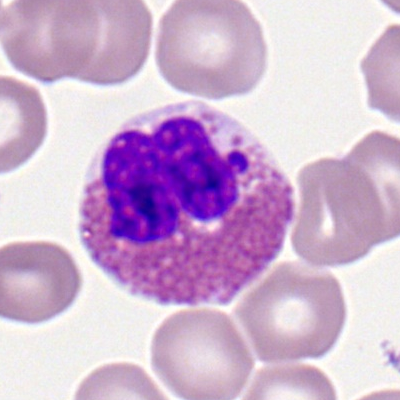
Cell at the center identified as an eosinophilic granulocyte.